Bone marrow smear
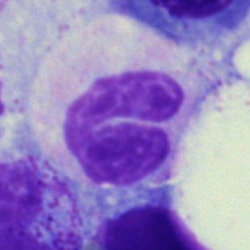

Cell at the center identified as a band neutrophil.